Bone marrow aspirate smear
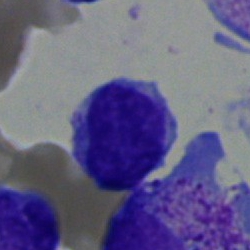 Specimen: bone marrow smear.
Cell type: lymphocyte.
Lineage: lymphoid.